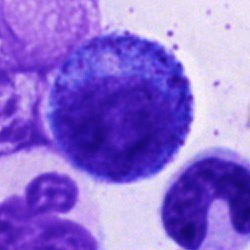

Q: Which cell type is shown here?
A: This is a progranulocyte.